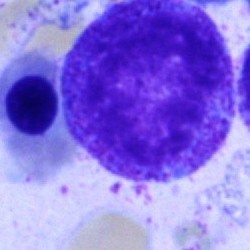Morphology consistent with a progranulocyte.